40× oil immersion · Pappenheim-stained · bone marrow smear:
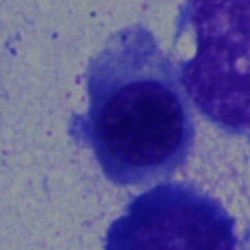Cell — erythroblast.